Field centered on one cell; bone marrow smear.
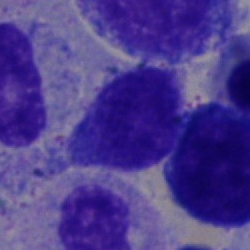 Cell type: lymphocyte.